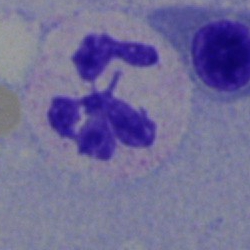 This is a neutrophil (segmented).